Bone marrow smear:
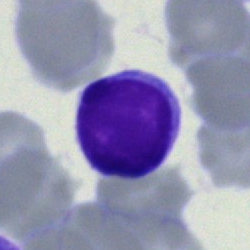

{"cell_type": "lymphocyte", "lineage": "lymphoid"}